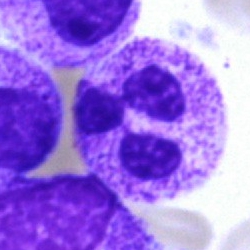
Impression — polymorphonuclear neutrophil.